Bone marrow aspirate smear — 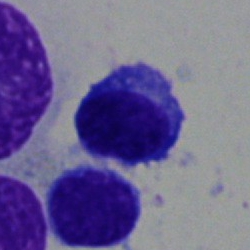

The cell type is plasmacyte.